Cropped around one cell. Bone marrow smear
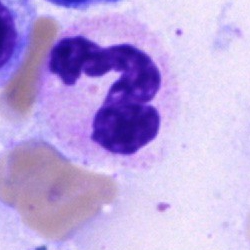

Specimen: bone marrow smear.
Cell: neutrophil (segmented).
Lineage: myeloid.